Bone marrow smear
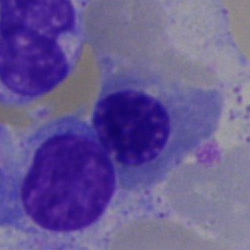
This is a nucleated red blood cell.